Bone marrow smear — 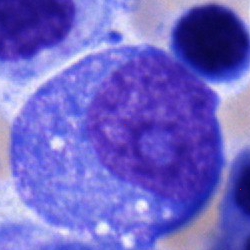This is a promyelocyte.